Peripheral blood smear.
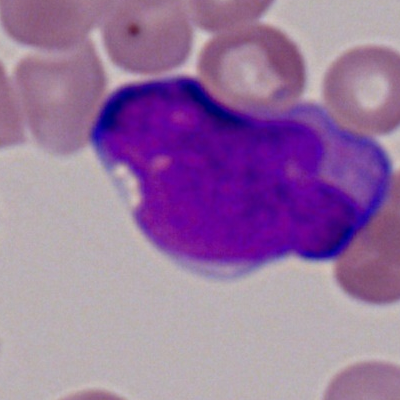 This is a myeloid blast.